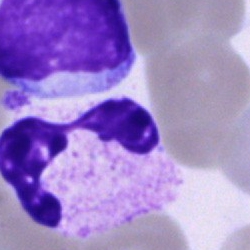

Bone marrow smear showing a neutrophil (segmented).